Peripheral blood smear · 100× objective, oil immersion.
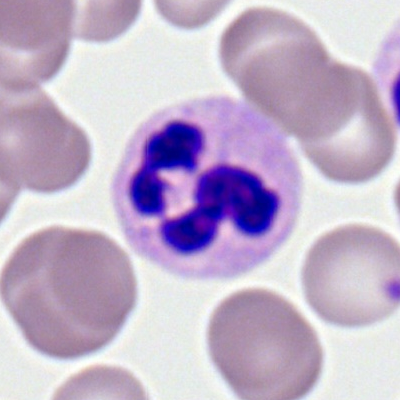 Morphological class: segmented neutrophil.